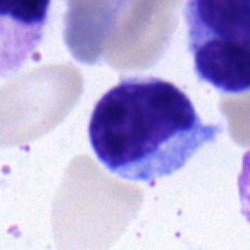
Specimen: bone marrow smear.
Classification: monocyte.